Bone marrow smear:
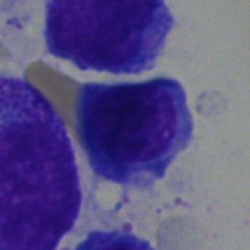

Erythroblast.